Bone marrow aspirate smear: 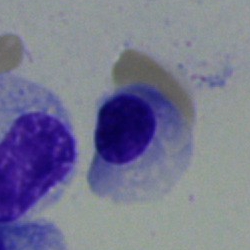 Q: What cell is this?
A: A nucleated red cell.